Bone marrow smear
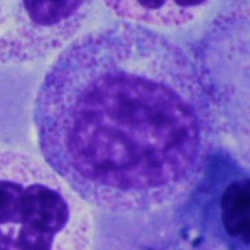

Progranulocyte.